Bone marrow aspirate smear; brightfield, 40× oil-immersion objective: 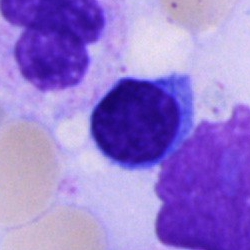Q: What type of cell is this?
A: It is a lymphocyte.